Bone marrow smear: 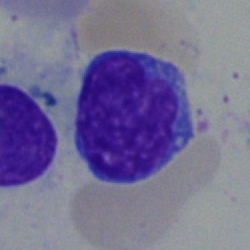Q: Identify the cell.
A: It is a lymphocyte.